Bone marrow smear.
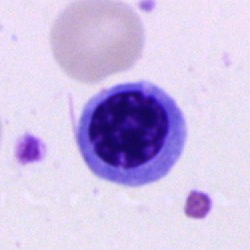 Specimen: bone marrow aspirate smear.
Classification: erythroblast.
Lineage: erythroid.